Bone marrow smear. Cell of interest centered in the field — 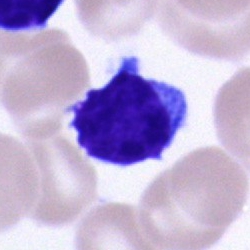

Cell: lymphocyte.